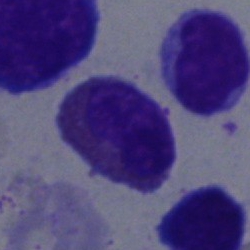Morphology — eosinophil.